MGG-stained. Bone marrow aspirate smear — 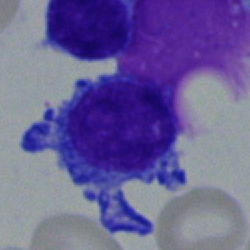

Morphological class: lymphocyte.